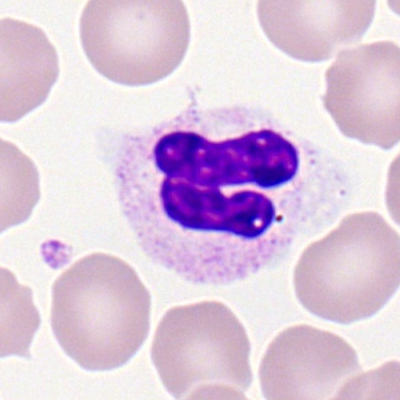
Cell — segmented neutrophil.